Bone marrow aspirate smear; image size 250×250: 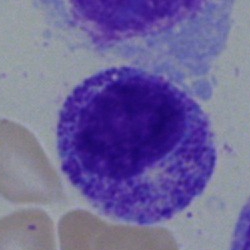

This is a myelocyte.